Bone marrow smear · Pappenheim-stained.
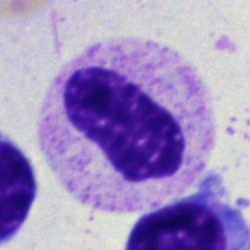
Specimen: bone marrow smear.
Morphological class: neutrophil (band).
Lineage: myeloid.